Bone marrow aspirate smear · MGG-stained
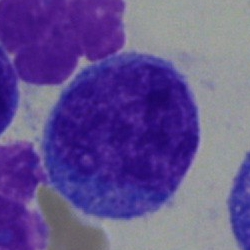Cell type = blast.